Pappenheim-stained. 250×250. Bone marrow aspirate smear:
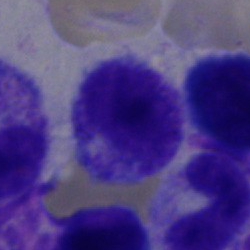Q: Which cell type is shown here?
A: Myelocyte.